Bone marrow smear. Cropped around one cell. Brightfield microscopy, 40× oil immersion: 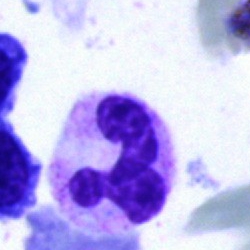 Q: What is the morphological classification of this cell?
A: Neutrophil (segmented).